Bone marrow aspirate smear; cropped around one cell — 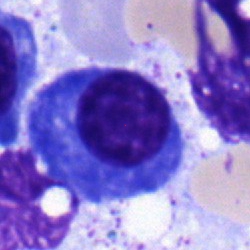
Morphological class: plasma cell.